250 by 250 pixels · bone marrow aspirate smear · Pappenheim-stained.
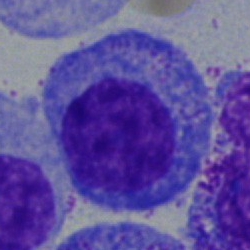

A progranulocyte.